Bone marrow smear.
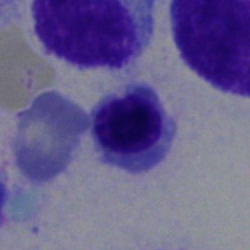Nucleated red blood cell.